Bone marrow aspirate smear — 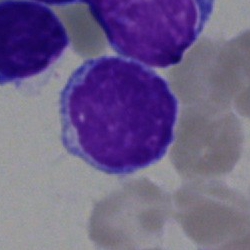 Q: What is the morphological classification of this cell?
A: Lymphocyte.